Bone marrow aspirate smear: 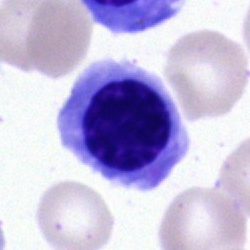Morphology consistent with a nucleated red blood cell.